Bone marrow smear; brightfield microscopy, 40× oil immersion: 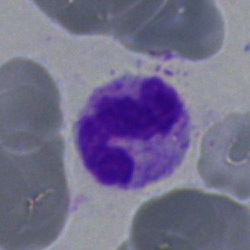Q: What type of cell is this?
A: Polymorphonuclear neutrophil.